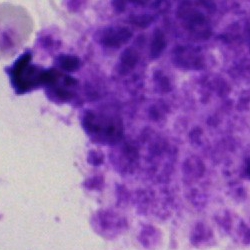

Specimen: bone marrow aspirate smear.
Morphological class: artefact.